Bone marrow aspirate smear. May-Grünwald-Giemsa/Pappenheim stain
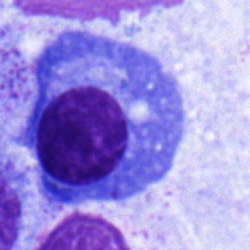

This is a plasmacyte.